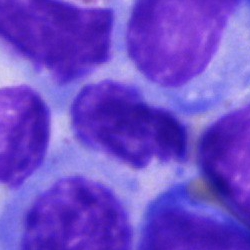 Q: What cell is this?
A: It is an unidentifiable cell.